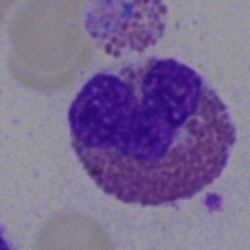

Q: What is shown here?
A: It is an eosinophil.